Bone marrow smear:
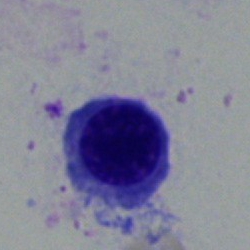The morphological class is erythroblast.